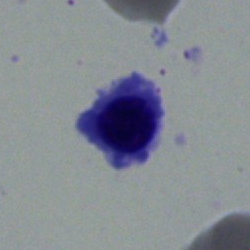 Classification = erythroblast.